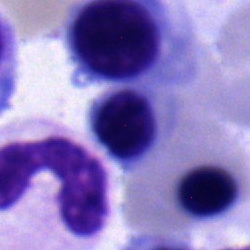

{"cell_type": "nucleated red cell"}